Bone marrow aspirate smear — 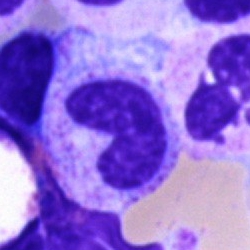

Cell = metamyelocyte.